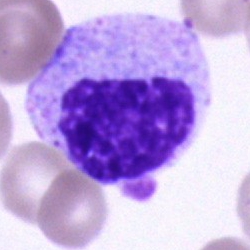
Morphology — myelocyte.